May-Grünwald-Giemsa stain. Cell of interest centered in the field. Bone marrow aspirate smear
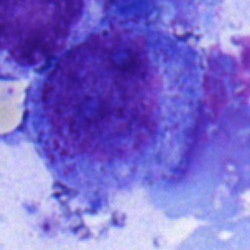 Morphology → promyelocyte.